Bone marrow smear; May-Grünwald-Giemsa/Pappenheim stain — 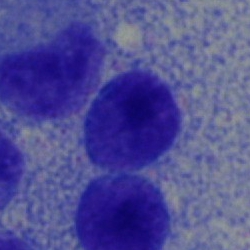
{"cell_type": "monocyte", "lineage": "myeloid"}